Cropped around one cell; bone marrow smear: 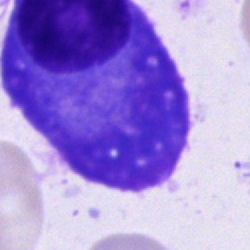
The morphological class is plasmacyte.